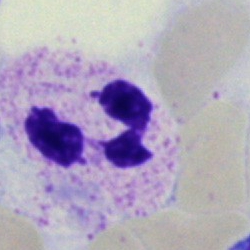 A segmented neutrophil.